Bone marrow aspirate smear; 40× oil immersion — 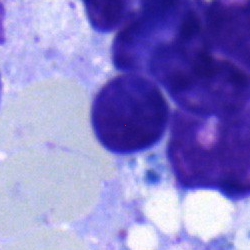Impression — lymphocyte.